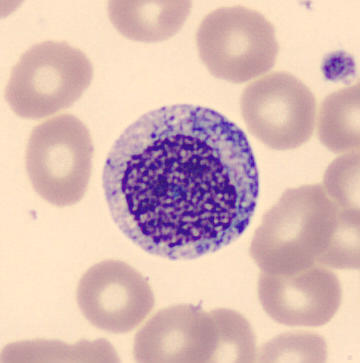 Classification — myelocyte. Image: Peripheral blood film. May Grünwald-Giemsa stain.